Bone marrow aspirate smear — 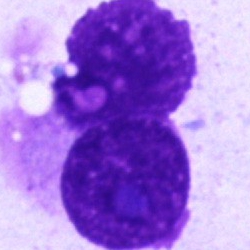
Morphology consistent with an artifact.